Bone marrow smear. 40× oil immersion. Cropped around one cell: 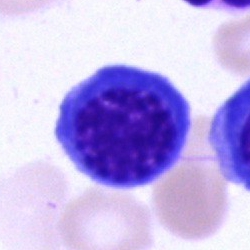
Morphology consistent with an erythroblast.